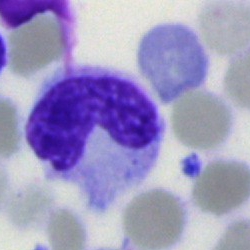 Q: What type of cell is this?
A: A band neutrophil.